Brightfield, 40× oil-immersion objective. Bone marrow aspirate smear.
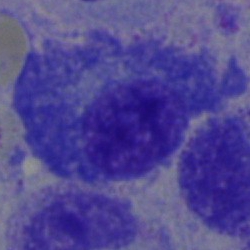Impression — plasmacyte.